Bone marrow smear: 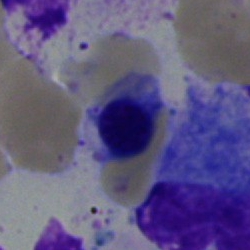 A nucleated red blood cell.